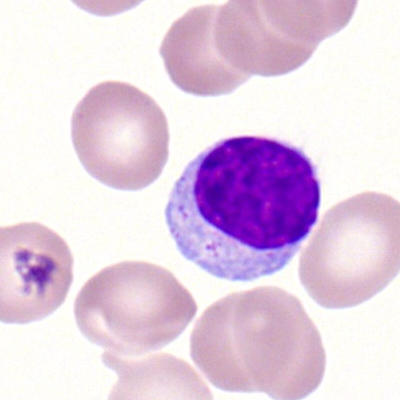
Morphological class = lymphocyte.